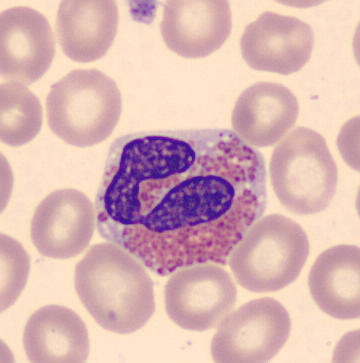Cell = eosinophil.
Preparation: Peripheral blood smear. Cropped around one cell.